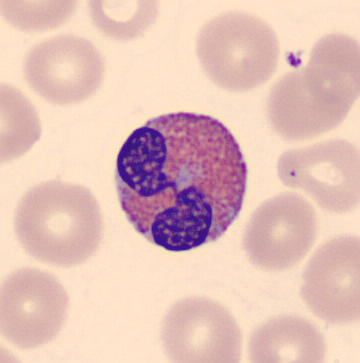

Impression → eosinophil.

Image: Cropped around one cell. Peripheral blood smear.